Bone marrow smear.
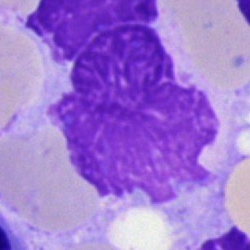 The cell shown is an artefact.